Bone marrow smear.
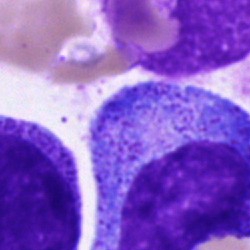
This is a promyelocyte.